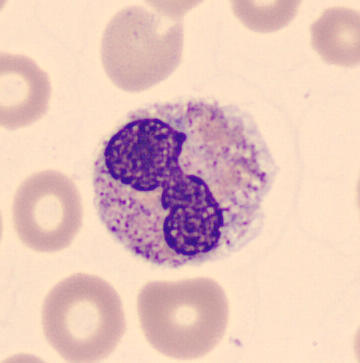

This is a neutrophil (band). Image: Peripheral blood film.